Bone marrow smear; 250×250; single-cell crop — 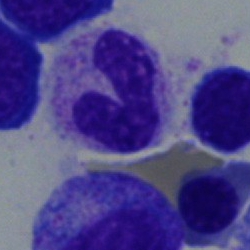

Classification: stab cell.